Bone marrow aspirate smear — 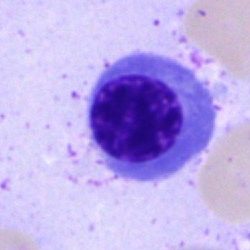

Specimen: bone marrow smear.
Cell type: normoblast.